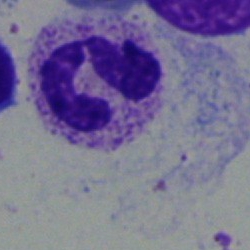
Bone marrow aspirate smear, cell at the center — neutrophil (segmented).